May-Grünwald-Giemsa stain; image size 250×250; bone marrow aspirate smear — 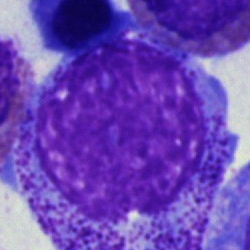
Specimen: bone marrow smear.
Classification: promyelocyte.
Lineage: myeloid.